Bone marrow smear.
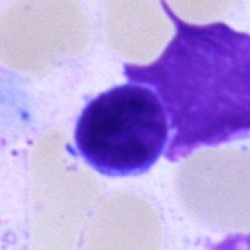Morphological class — lymphocyte.